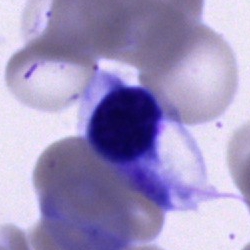
Specimen: bone marrow aspirate smear.
Classification: artifact.